250 by 250 pixels; bone marrow smear:
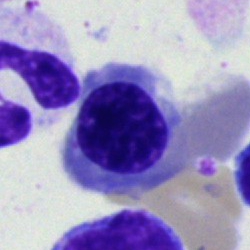 Cell type: nucleated red blood cell.